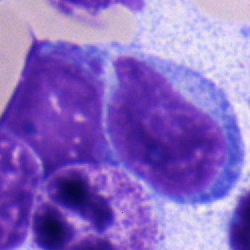

Cell: lymphocyte.